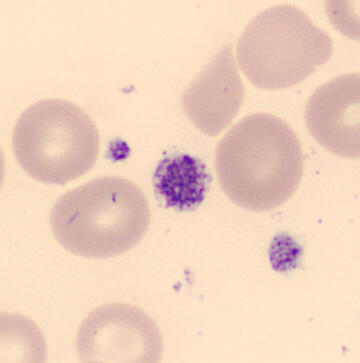

A thrombocyte. Preparation: Peripheral blood film.